Bone marrow smear; field centered on one cell; 250 by 250 pixels
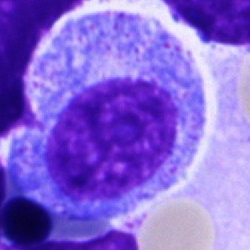Cell — promyelocyte.